Bone marrow aspirate smear — 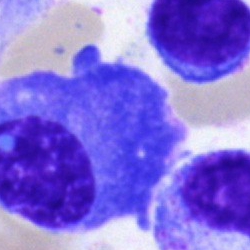

Q: What cell is this?
A: This is a plasmacyte.